Bone marrow smear:
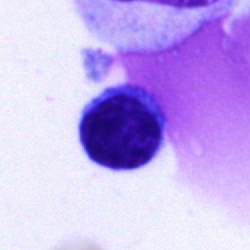Morphological class = lymphocyte.